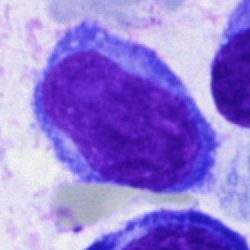 Specimen: bone marrow smear.
Morphological class: blast cell.